Bone marrow smear; 250×250
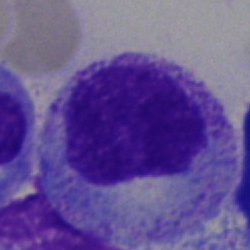Showing a myelocyte.